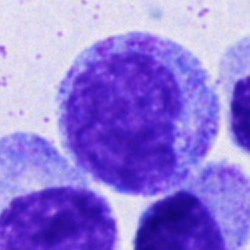

Q: What is shown here?
A: It is a promyelocyte.